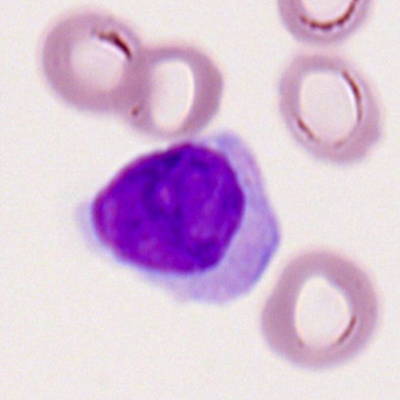Peripheral blood film, cell at the center — lymphocyte.